MGG-stained. Bone marrow smear. 40× objective, oil immersion
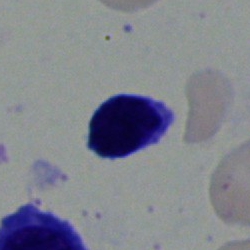

Q: What type of cell is this?
A: It is a lymphocyte.